Bone marrow aspirate smear: 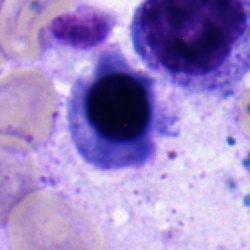
This is a plasmacyte.